250×250 px · bone marrow aspirate smear · brightfield, 40× oil-immersion objective: 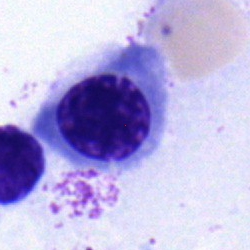

The cell is normoblast.